Peripheral blood smear: 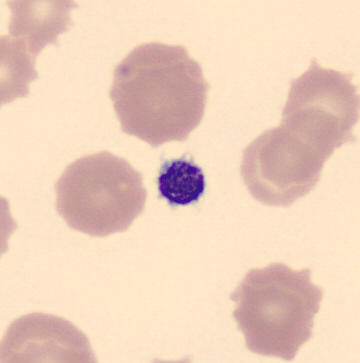
Specimen: peripheral blood smear.
Morphological class: thrombocyte.